Brightfield microscopy, 40× oil immersion · 250 by 250 pixels · bone marrow smear.
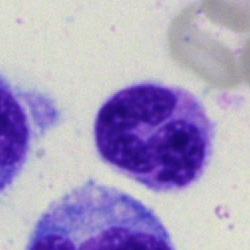 Q: What is shown here?
A: It is a neutrophil (band).